Bone marrow smear — 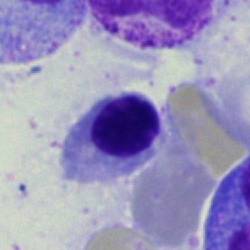 Impression — normoblast.